40× oil immersion · bone marrow aspirate smear: 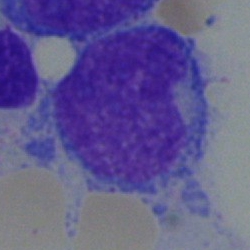Cell at the center identified as a blast.